Bone marrow aspirate smear. 250×250.
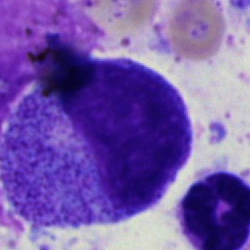Q: What is shown here?
A: This is a promyelocyte.